Cell of interest centered in the field · bone marrow smear · 40× oil immersion:
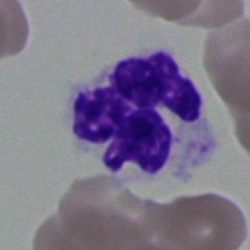
Cell = polymorphonuclear neutrophil.